Brightfield, 40× oil-immersion objective. Bone marrow aspirate smear. 250×250 px — 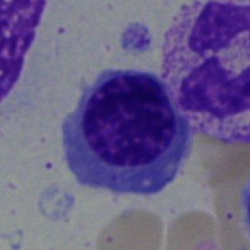
Specimen: bone marrow smear.
Cell type: nucleated red cell.
Lineage: erythroid.